250 by 250 pixels; bone marrow aspirate smear; 40× objective, oil immersion:
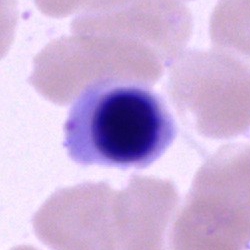

Cell type = erythroblast.